Image size 250×250 · May-Grünwald-Giemsa stain · bone marrow aspirate smear — 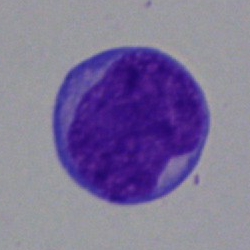
Morphology — blast cell.